MGG-stained · cell of interest centered in the field · bone marrow aspirate smear
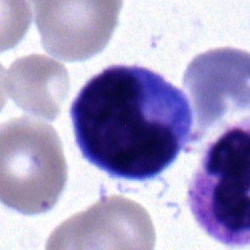

Impression — monocyte.